100× objective, oil immersion · peripheral blood film · Romanowsky-type stain:
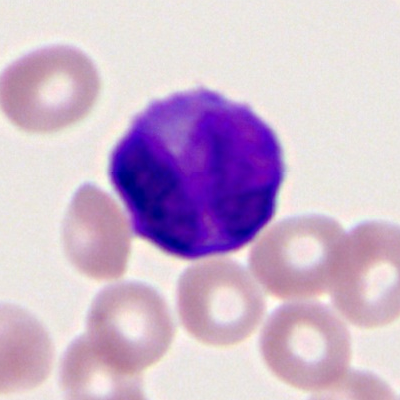

Q: What type of cell is this?
A: A promyelocyte (bilobed).